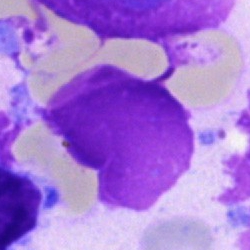 Artefact.